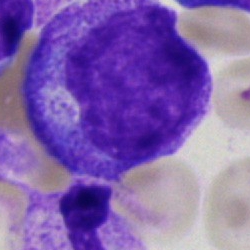 {"cell_type": "promyelocyte"}